Cropped around one cell; bone marrow smear — 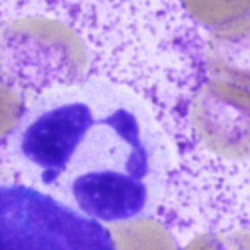

Q: What is shown here?
A: A polymorphonuclear neutrophil.